Bone marrow smear
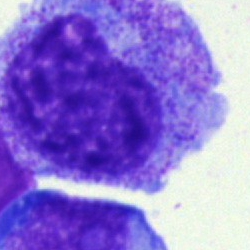
Specimen: bone marrow aspirate smear.
Morphological class: progranulocyte.
Lineage: myeloid.